Bone marrow aspirate smear — 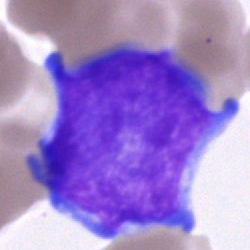

{"cell_type": "blast cell"}